250×250 · Pappenheim-stained · bone marrow aspirate smear: 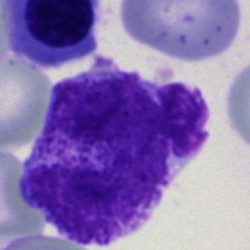
Classification: band-form neutrophil.